40× oil immersion; bone marrow aspirate smear; May-Grünwald-Giemsa/Pappenheim stain — 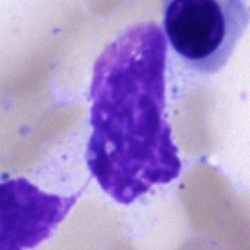

The cell type is artifact.